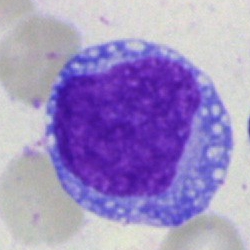

Classification = blast.